Bone marrow smear · 250×250
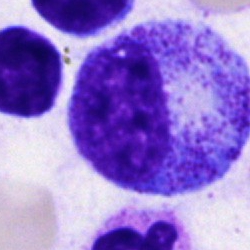
Cell: progranulocyte.